Bone marrow smear; image size 250×250 — 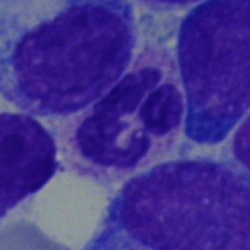 This is a neutrophil (segmented).